May-Grünwald-Giemsa/Pappenheim stain. Bone marrow smear.
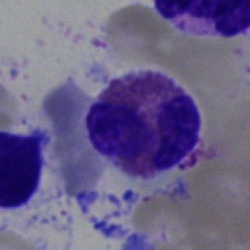Morphological class = eosinophilic granulocyte.